Bone marrow smear.
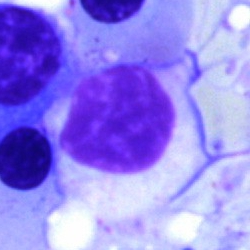

Morphology consistent with a lymphocyte.